Bone marrow aspirate smear.
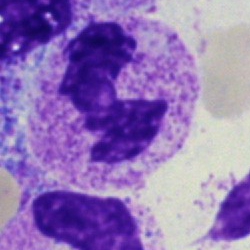
{"cell_type": "neutrophil (segmented)", "lineage": "myeloid"}